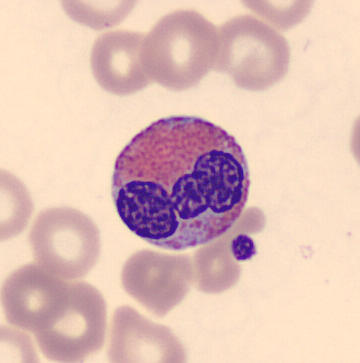 Classification — eosinophilic granulocyte.
Preparation: Single-cell crop; peripheral blood smear.